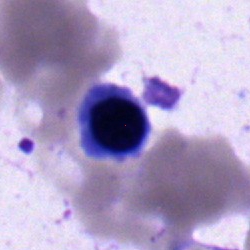
Morphological class = lymphocyte.